Bone marrow smear: 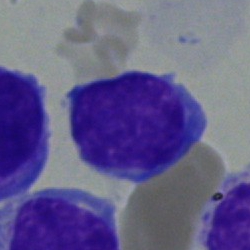
Cell type: lymphocyte.